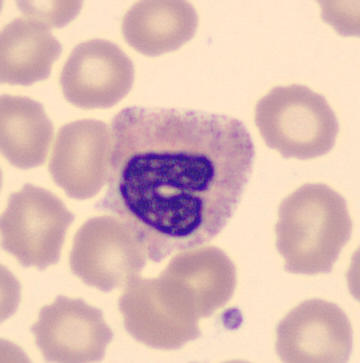
Acquisition: Cropped around one cell; peripheral blood film; CellaVision DM96.

Showing a band-form neutrophil.